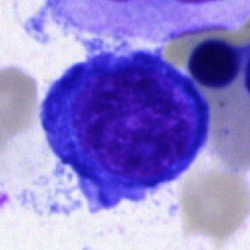Cell — nucleated red blood cell.